Bone marrow aspirate smear; 40× oil immersion; MGG-stained
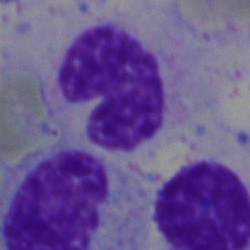

Classification = stab cell.